Bone marrow smear; cell of interest centered in the field:
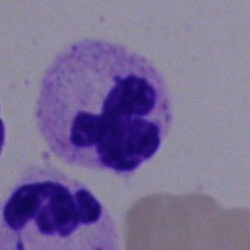

Cell at the center identified as a polymorphonuclear neutrophil.